Bone marrow smear. 40× oil immersion
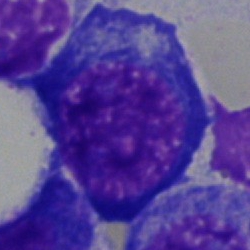 Erythroblast.